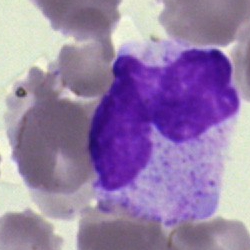

Showing an artifact.